Bone marrow smear
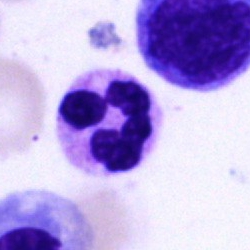
Classification: segmented neutrophil.